Bone marrow aspirate smear
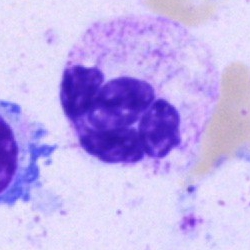 Impression → neutrophil (segmented).